Bone marrow smear: 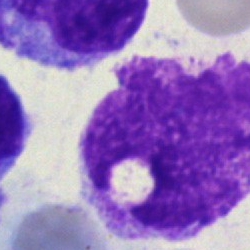
The classification is artifact.